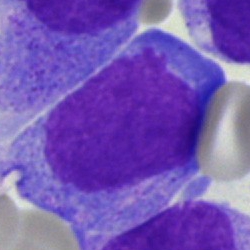
Q: What is the morphological classification of this cell?
A: Blast.